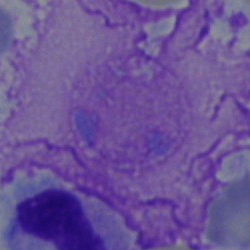 Cell type = artefact.